Image size 250×250 · bone marrow smear:
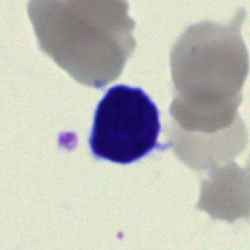
Specimen: bone marrow smear.
Cell: lymphocyte.